Cell of interest centered in the field. Bone marrow aspirate smear:
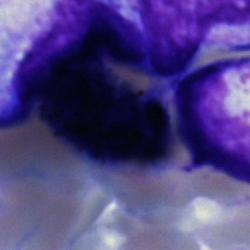 Showing an artefact.